Peripheral blood smear. Romanowsky-type stain.
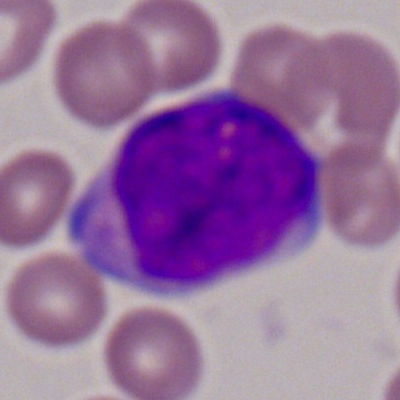
The cell type is myeloid blast.